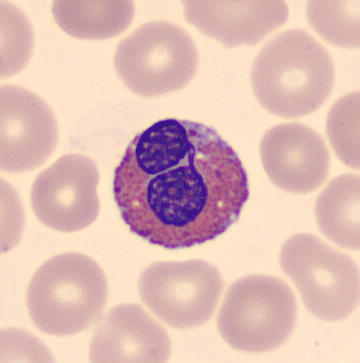
An eosinophil.
Peripheral blood smear.